Bone marrow smear · single-cell crop — 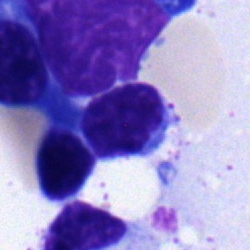
Cell at the center identified as a lymphocyte.